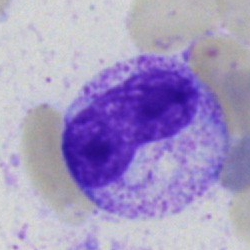

Myelocyte.